Bone marrow aspirate smear:
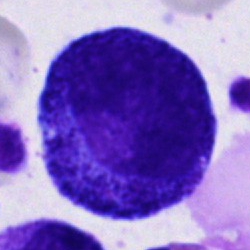

{"cell_type": "progranulocyte", "lineage": "myeloid"}